Bone marrow aspirate smear
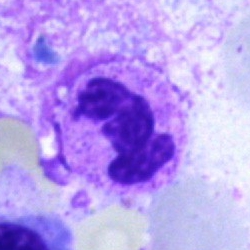 Classification = polymorphonuclear neutrophil.